Bone marrow smear:
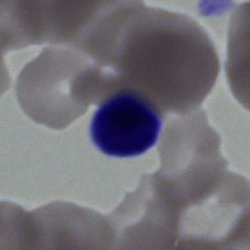 Classification: lymphocyte.